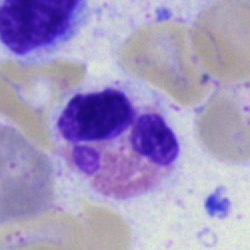

Q: What cell is this?
A: An eosinophilic granulocyte.